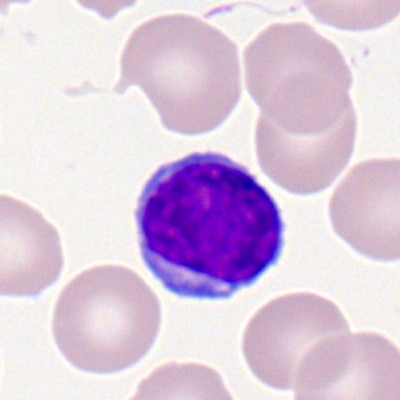A lymphocyte on a peripheral blood smear.